250×250 px · bone marrow aspirate smear — 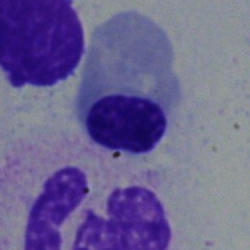

Morphology consistent with a nucleated red cell.